250×250; May-Grünwald-Giemsa stain; bone marrow aspirate smear: 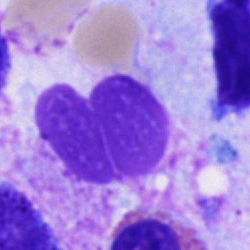Specimen: bone marrow smear.
Cell type: artifact.